Bone marrow aspirate smear; cell of interest centered in the field — 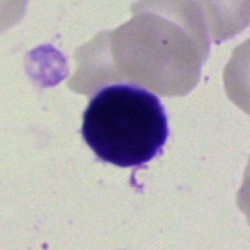

Morphology consistent with a lymphocyte.